Peripheral blood smear.
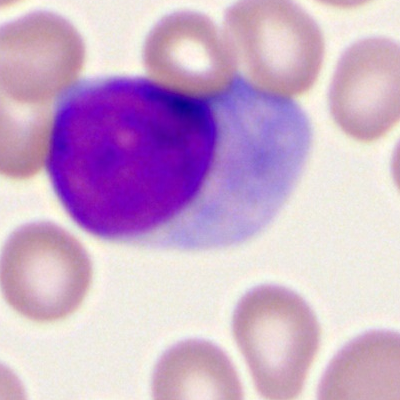Specimen: peripheral blood smear.
Morphological class: myeloid blast.
Lineage: myeloid.